250×250; bone marrow aspirate smear — 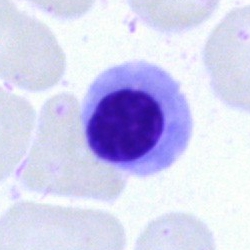
Morphology → nucleated red blood cell.